Brightfield microscopy, 40× oil immersion · bone marrow aspirate smear.
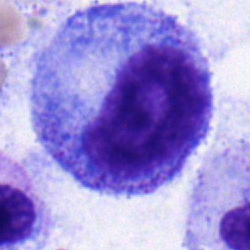

Showing a promyelocyte.